Bone marrow smear · cropped around one cell: 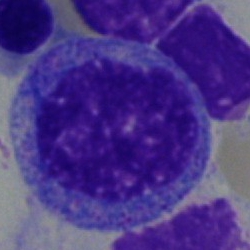 Q: Which cell type is shown here?
A: It is a progranulocyte.